Bone marrow smear.
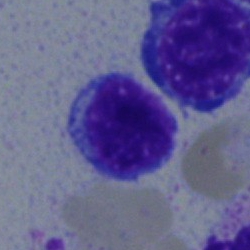

Specimen: bone marrow aspirate smear.
Cell type: lymphocyte.
Lineage: lymphoid.